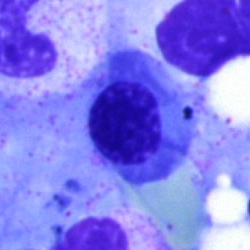
{"cell_type": "nucleated red cell"}